Bone marrow aspirate smear. Single-cell crop
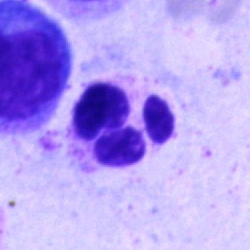
Impression → polymorphonuclear neutrophil.